Bone marrow aspirate smear. 250×250 px:
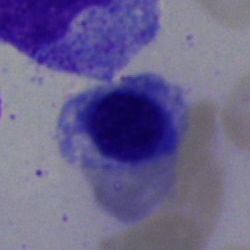 Classification — normoblast.